Bone marrow aspirate smear:
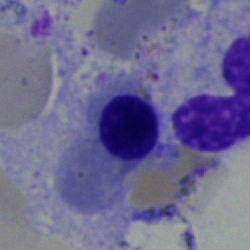
A normoblast.